Peripheral blood film: 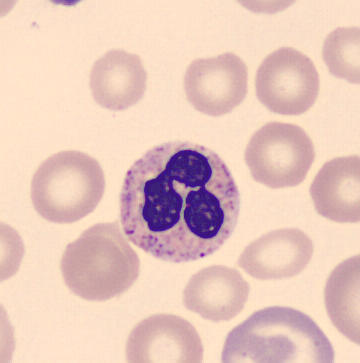 A polymorphonuclear neutrophil.